400 by 400 pixels; peripheral blood film; single-cell crop
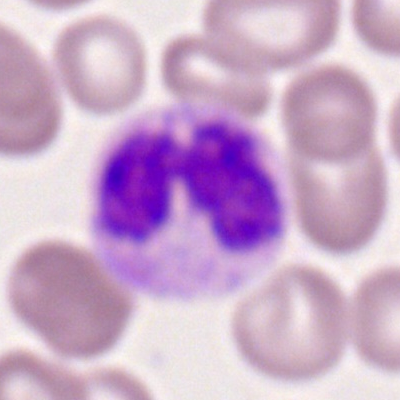
Cell at the center identified as a segmented neutrophil.